May-Grünwald-Giemsa stain. Bone marrow smear
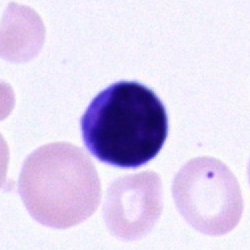Cell type: lymphocyte.